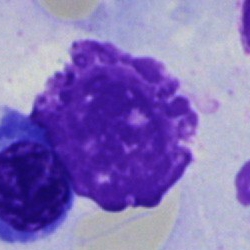Cell: artefact.